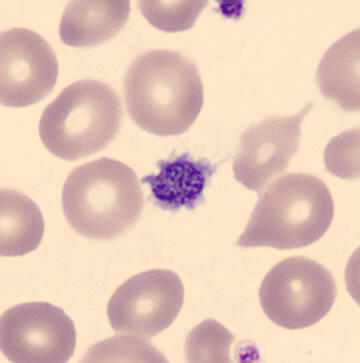
The cell type is platelet.